Bone marrow aspirate smear · field centered on one cell · brightfield, 40× oil-immersion objective: 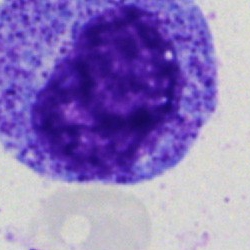 Cell = promyelocyte.